Bone marrow smear · 250 by 250 pixels.
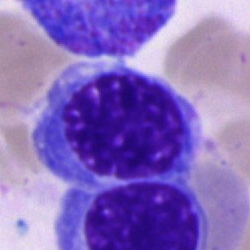
This is an erythroblast.